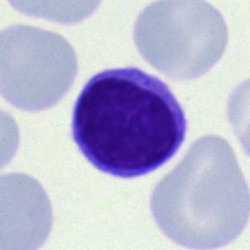Cell at the center identified as a lymphocyte.